40× oil immersion. Bone marrow smear
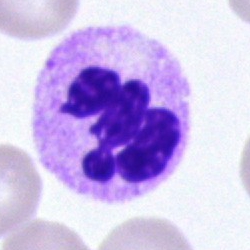
Classification — polymorphonuclear neutrophil.